Bone marrow aspirate smear: 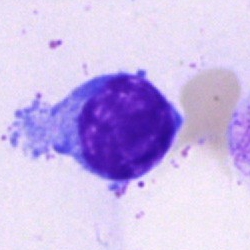

Cell type = lymphocyte.